250×250 · bone marrow aspirate smear
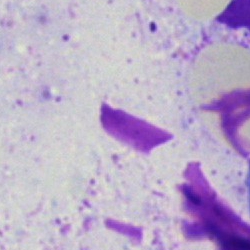
The cell type is artifact.